Bone marrow smear:
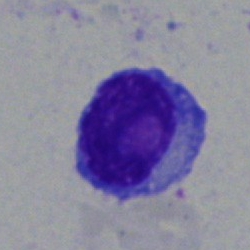
Morphology consistent with a lymphocyte.